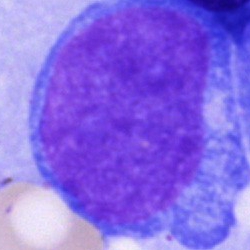
A blast cell.